Cell of interest centered in the field. Brightfield, 40× oil-immersion objective. Bone marrow smear:
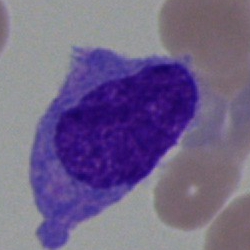 The cell shown is a blast.